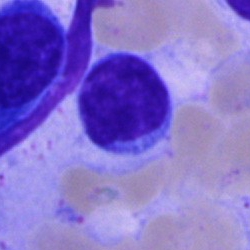

Specimen: bone marrow smear.
Morphological class: lymphocyte.
Lineage: lymphoid.